400 by 400 pixels; peripheral blood smear: 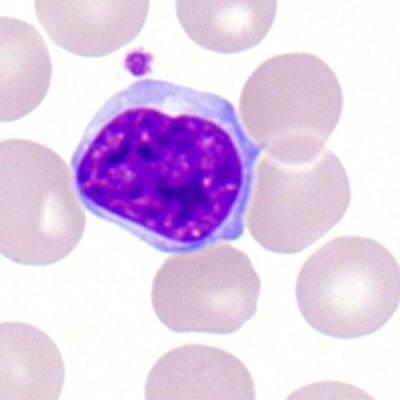Specimen: peripheral blood smear.
Cell type: lymphocyte.
Lineage: lymphoid.